250×250 px. 40× objective, oil immersion. Bone marrow aspirate smear:
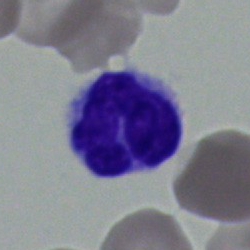

Morphology → monocyte.